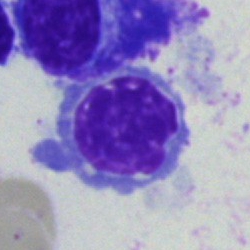 A nucleated red cell.